Image size 250×250. Bone marrow aspirate smear. Single-cell crop — 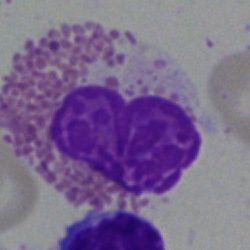This is an eosinophil.